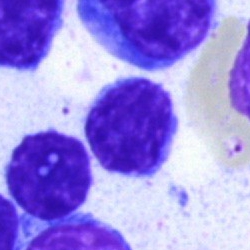
Morphological class: lymphocyte.